Field centered on one cell. Bone marrow aspirate smear:
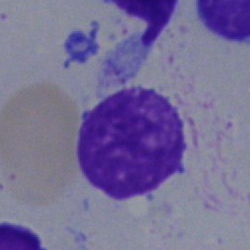 Impression → artefact.